Bone marrow smear — 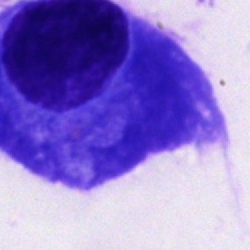

Q: What is shown here?
A: It is a plasma cell.